Bone marrow smear; brightfield, 40× oil-immersion objective:
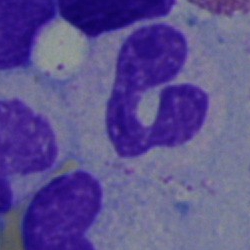

An erythroblast.